250×250; field centered on one cell; bone marrow aspirate smear.
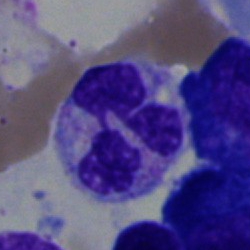
Q: What type of cell is this?
A: This is a segmented neutrophil.